Cell of interest centered in the field. Bone marrow smear.
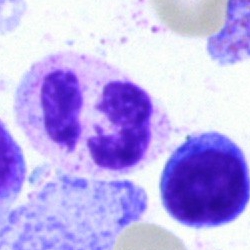Morphology consistent with a neutrophil (segmented).